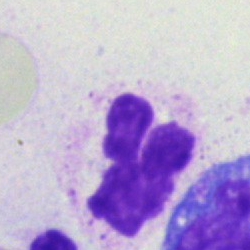

Impression — segmented neutrophil.